Peripheral blood film:
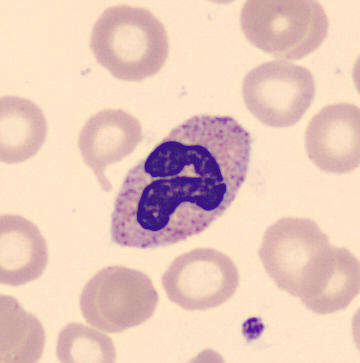Q: What cell is this?
A: A stab cell.